Bone marrow aspirate smear — 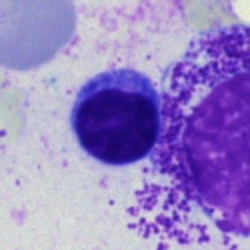

Q: What is the morphological classification of this cell?
A: It is a lymphocyte.